Bone marrow aspirate smear. Single-cell crop: 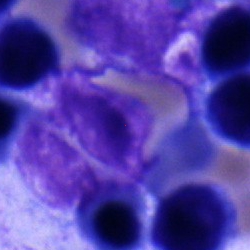

Showing a segmented neutrophil.